40× oil immersion · May-Grünwald-Giemsa/Pappenheim stain · bone marrow aspirate smear:
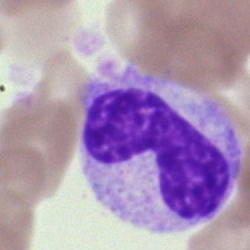

Q: What type of cell is this?
A: A band-form neutrophil.